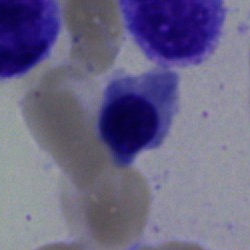Q: Which cell type is shown here?
A: This is an erythroblast.